Bone marrow smear: 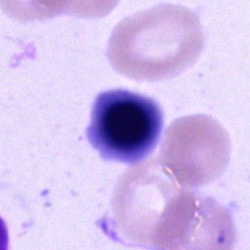
{"cell_type": "erythroblast", "lineage": "erythroid"}